Bone marrow aspirate smear · brightfield microscopy, 40× oil immersion
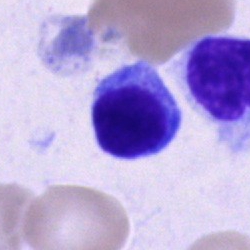

Cell type: lymphocyte.